Cropped around one cell. Pappenheim-stained. Bone marrow aspirate smear: 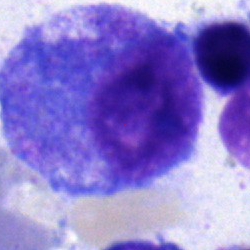

Morphology consistent with a promyelocyte.